Bone marrow smear
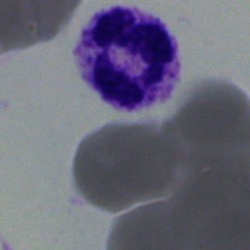

The cell shown is a polymorphonuclear neutrophil.